Bone marrow smear; MGG-stained: 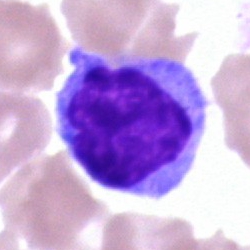Morphology — hairy cell.